Peripheral blood smear.
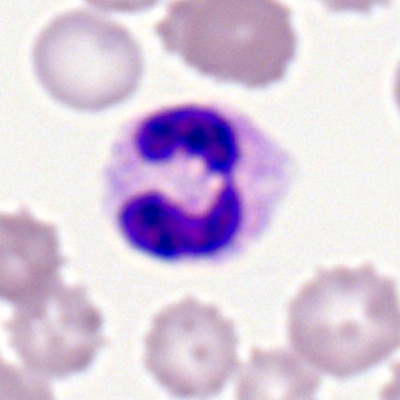

Q: What type of cell is this?
A: This is a polymorphonuclear neutrophil.